Peripheral blood film · 400×400 px — 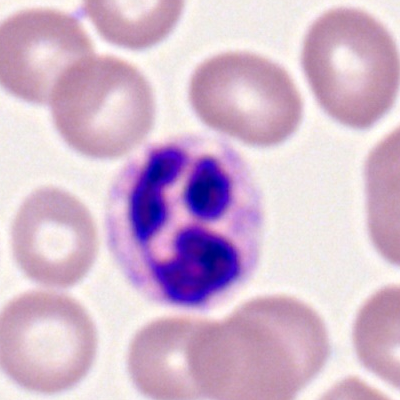Cell type — segmented neutrophil.